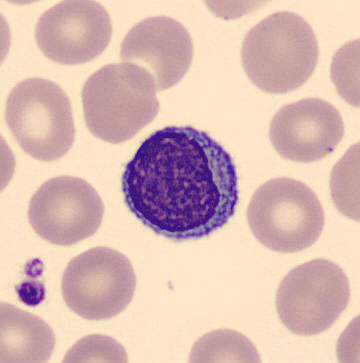Morphology → lymphocyte. Preparation: Peripheral blood film · automated cell imaging (CellaVision DM96) · field centered on one cell.